Bone marrow smear.
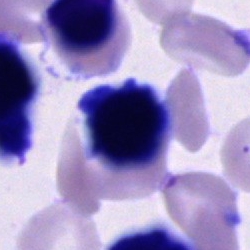This is an unidentifiable cell.